Bone marrow smear:
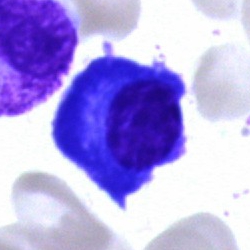 Plasma cell.